Bone marrow smear; 250×250 px
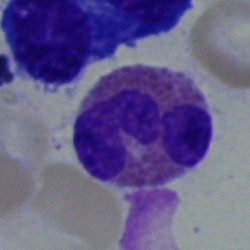

Specimen: bone marrow smear.
Classification: eosinophilic granulocyte.